Bone marrow smear. Brightfield microscopy, 40× oil immersion. 250 by 250 pixels.
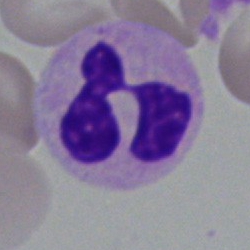
Q: What type of cell is this?
A: It is a segmented neutrophil.